Single-cell crop. May Grünwald-Giemsa stain. Peripheral blood smear.
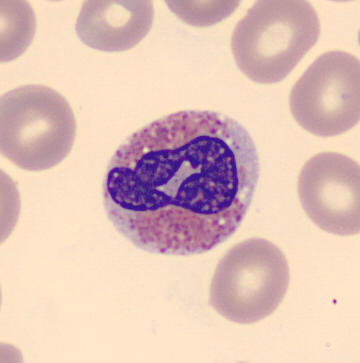
Impression → eosinophilic granulocyte.